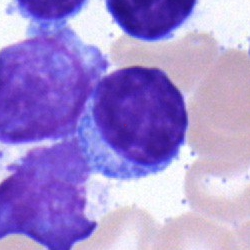 Lymphocyte.